MGG-stained; bone marrow smear: 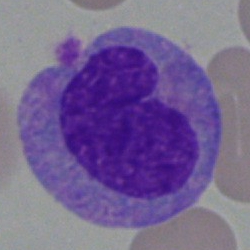Morphological class: monocyte.